Bone marrow smear.
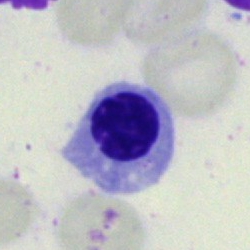

This is a nucleated red cell.